Bone marrow aspirate smear:
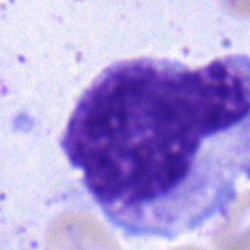
A myelocyte.